Bone marrow aspirate smear.
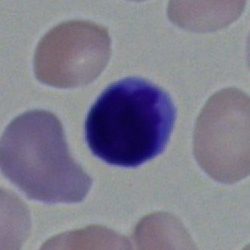 Morphology consistent with a lymphocyte.